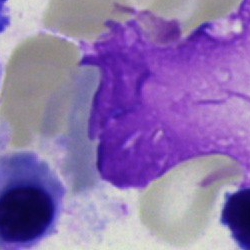

Q: What is shown here?
A: Artifact.